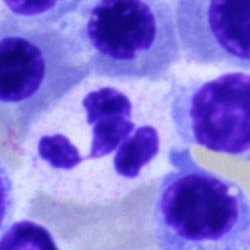

Q: Which cell type is shown here?
A: A polymorphonuclear neutrophil.